Image size 400×400 · field centered on one cell · peripheral blood smear.
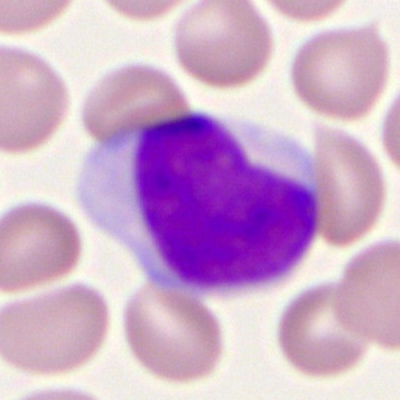
Q: What cell is this?
A: Myeloblast.